Bone marrow aspirate smear. Single-cell crop:
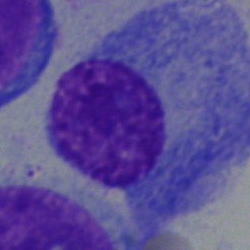 Specimen: bone marrow smear.
Classification: plasmacyte.